250×250 px · bone marrow smear · Pappenheim-stained:
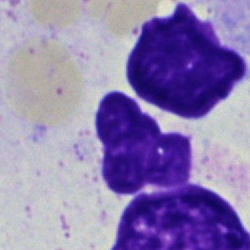
Cell at the center identified as an artefact.